250×250. Brightfield microscopy, 40× oil immersion. Bone marrow smear.
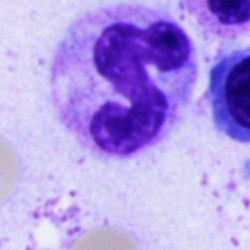The classification is neutrophil (segmented).